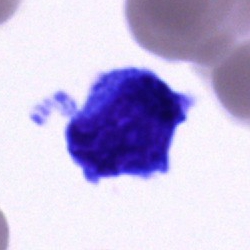Q: What type of cell is this?
A: A blast cell.